Bone marrow aspirate smear
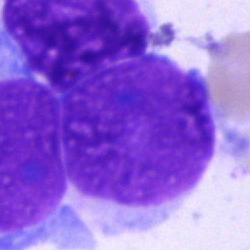
The cell type is artifact.